250×250; bone marrow smear; field centered on one cell:
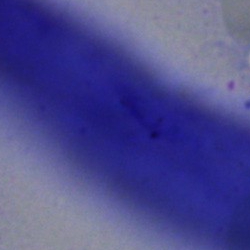

Morphology consistent with an artefact.